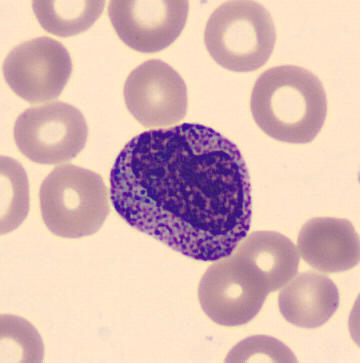
Specimen: peripheral blood smear.
Cell type: metamyelocyte.
Lineage: myeloid.